Brightfield microscopy, 40× oil immersion · bone marrow aspirate smear.
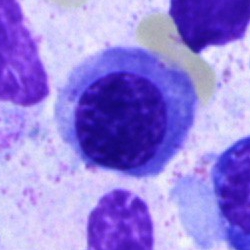 Q: Which cell type is shown here?
A: A nucleated red blood cell.